Bone marrow smear; cell of interest centered in the field: 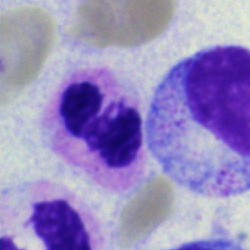Showing a polymorphonuclear neutrophil.